May-Grünwald-Giemsa/Pappenheim stain · bone marrow smear:
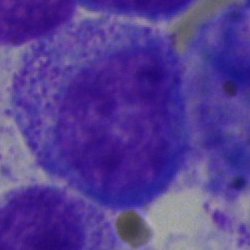

Classification = promyelocyte.